Bone marrow aspirate smear — 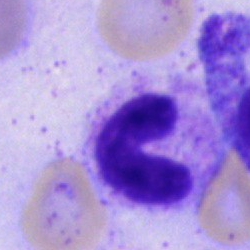Band neutrophil.